Bone marrow smear.
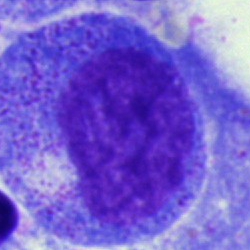

Specimen: bone marrow smear.
Morphological class: promyelocyte.
Lineage: myeloid.